Bone marrow smear:
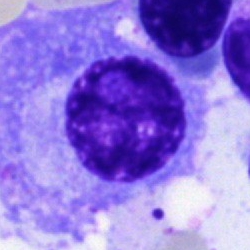
Showing a plasmacyte.